Peripheral blood smear.
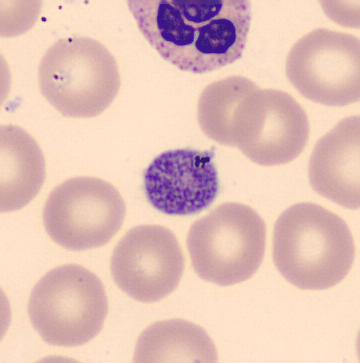

This is a platelet (thrombocyte).